Bone marrow aspirate smear — 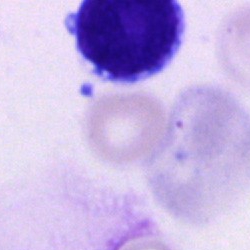

Cell: unidentifiable cell.